May-Grünwald-Giemsa/Pappenheim stain · bone marrow aspirate smear: 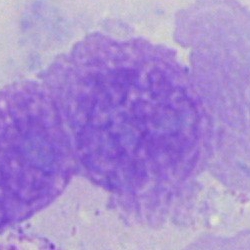Showing an artifact.